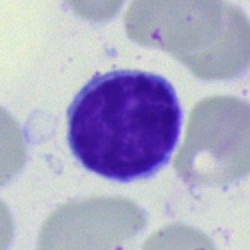{"cell_type": "lymphocyte", "lineage": "lymphoid"}